Peripheral blood smear — 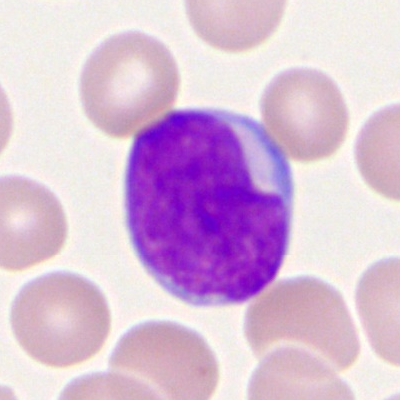 Q: What is the morphological classification of this cell?
A: It is a myeloblast.